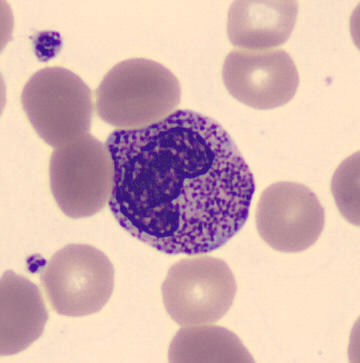
Cell at the center identified as a metamyelocyte. Preparation: Peripheral blood film.